Bone marrow smear:
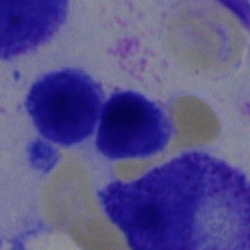

The cell shown is a lymphocyte.